Bone marrow aspirate smear
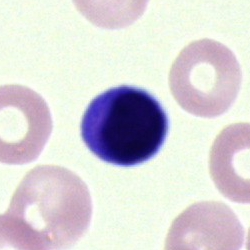

Specimen: bone marrow smear.
Morphological class: artefact.